Bone marrow smear: 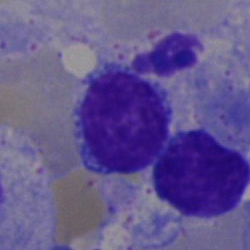 {"cell_type": "lymphocyte"}